Bone marrow aspirate smear. Brightfield microscopy, 40× oil immersion.
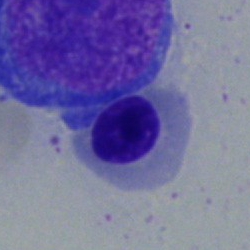Q: Which cell type is shown here?
A: Nucleated red blood cell.